Bone marrow aspirate smear. 40× oil immersion.
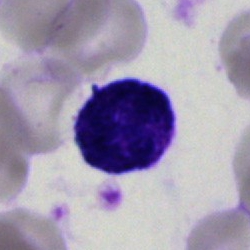Morphological class = nucleated red blood cell.